Bone marrow smear.
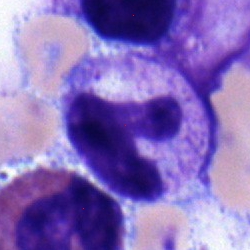Q: What is shown here?
A: A neutrophil (segmented).